Bone marrow aspirate smear — 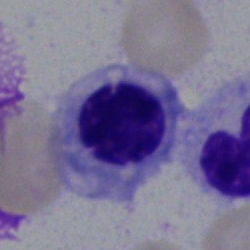 Specimen: bone marrow aspirate smear.
Cell type: normoblast.
Lineage: erythroid.